40× objective, oil immersion · bone marrow aspirate smear:
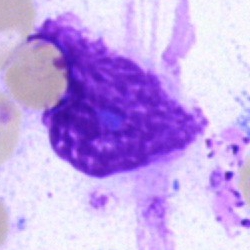 Cell type = artefact.